Bone marrow aspirate smear. 40× oil immersion. 250×250.
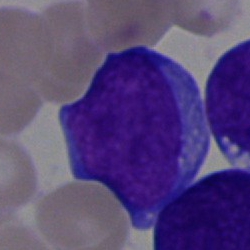
A blast cell.